Single-cell crop · bone marrow smear: 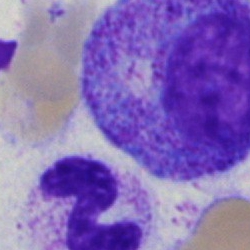This is a promyelocyte.